Single-cell crop · bone marrow smear · May-Grünwald-Giemsa/Pappenheim stain
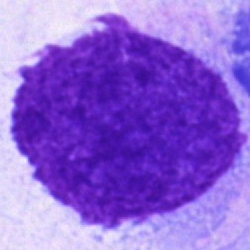 {"cell_type": "artefact"}